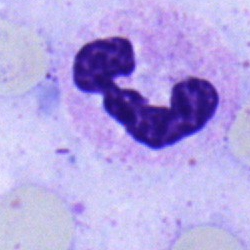
Cell type = segmented neutrophil.